Bone marrow smear; 250×250; single-cell crop
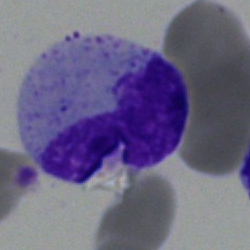 Monocyte.